Bone marrow aspirate smear.
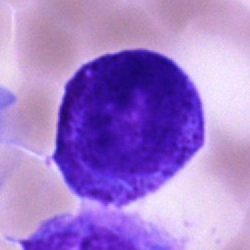 Impression → blast.